40× objective, oil immersion. Single-cell crop. Bone marrow aspirate smear — 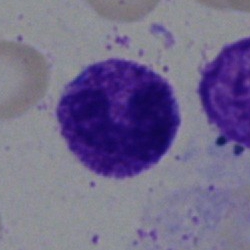A segmented neutrophil.